Field centered on one cell. Bone marrow aspirate smear
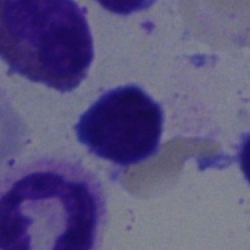Classification — lymphocyte.